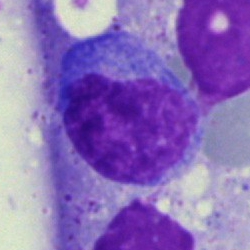
Cell — lymphocyte.